Field centered on one cell · bone marrow aspirate smear · MGG-stained
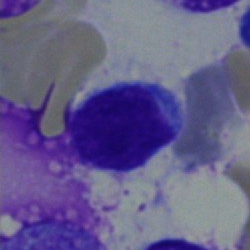Specimen: bone marrow smear.
Cell type: lymphocyte.
Lineage: lymphoid.